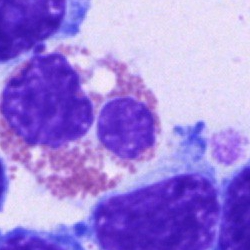Morphology — eosinophil.